250×250 px · single-cell crop · bone marrow smear:
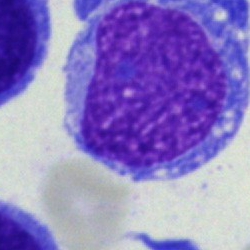 Cell type — blast.